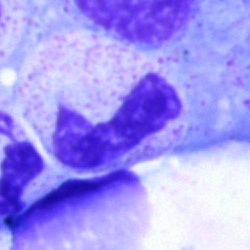 Neutrophil (band).